Image size 250×250 · bone marrow aspirate smear — 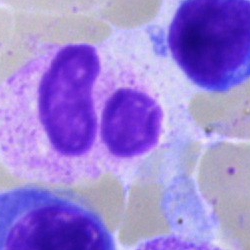
Cell at the center identified as a neutrophil (segmented).